Romanowsky stain · 100× oil immersion, 14.14 px/µm · peripheral blood smear.
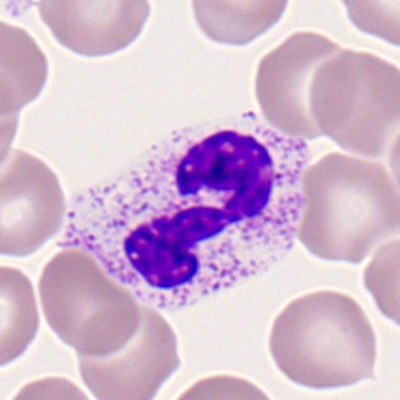
Classification — polymorphonuclear neutrophil.